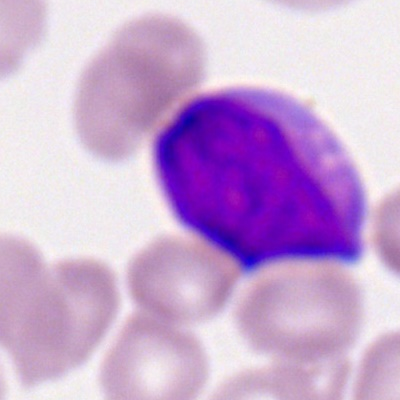Morphology consistent with a myeloblast.